Bone marrow smear:
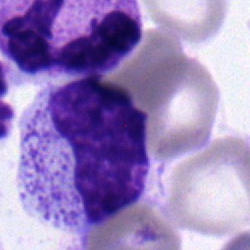Showing a metamyelocyte.